Bone marrow aspirate smear:
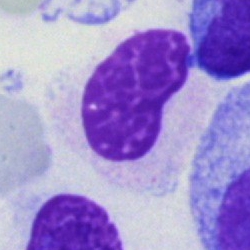 {"cell_type": "band neutrophil", "lineage": "myeloid"}